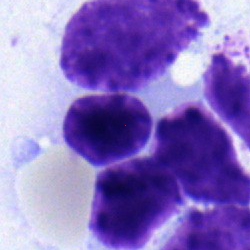 Morphological class — normoblast.